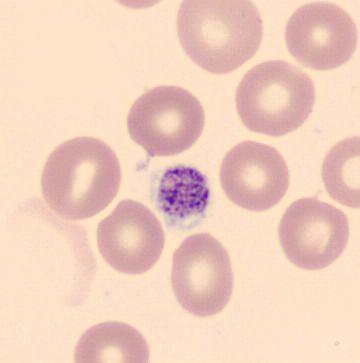
Peripheral blood film.
Morphology consistent with a thrombocyte.